100× objective, oil immersion · peripheral blood film.
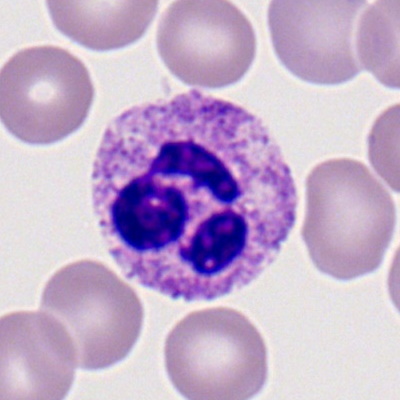

Specimen: peripheral blood film.
Cell: polymorphonuclear neutrophil.
Lineage: myeloid.